Bone marrow aspirate smear
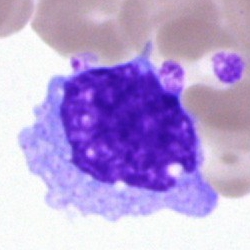
Cell type = monocyte.